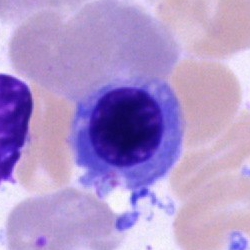 Impression → nucleated red blood cell.